Bone marrow smear.
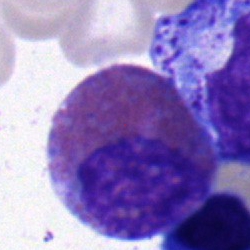The cell shown is an eosinophil.